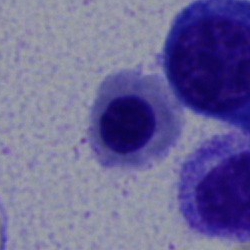

{"cell_type": "erythroblast", "lineage": "erythroid"}